Bone marrow aspirate smear: 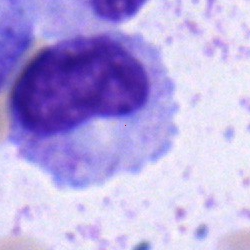

Specimen: bone marrow aspirate smear.
Morphological class: metamyelocyte.
Lineage: myeloid.